Bone marrow smear — 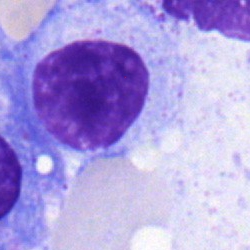

Impression — plasma cell.